Bone marrow aspirate smear
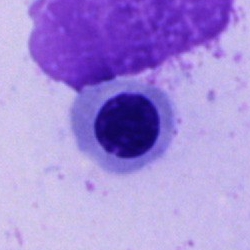Specimen: bone marrow smear.
Cell: normoblast.